40× oil immersion. Bone marrow aspirate smear
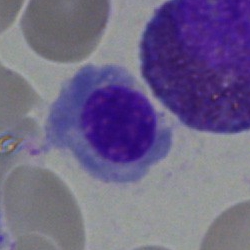The cell is nucleated red cell.